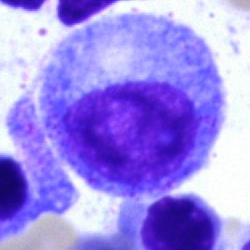

A progranulocyte.